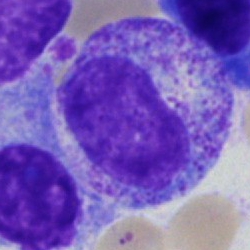
{"cell_type": "metamyelocyte"}